Bone marrow aspirate smear:
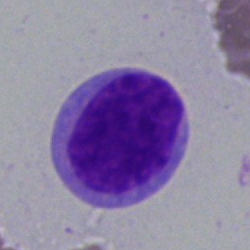 Cell: blast.